Field centered on one cell. Bone marrow aspirate smear:
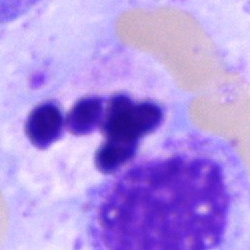 Impression — segmented neutrophil.